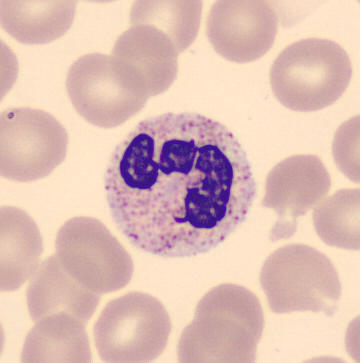Image: Peripheral blood smear.

The cell shown is a segmented neutrophil.